May-Grünwald-Giemsa stain; bone marrow smear — 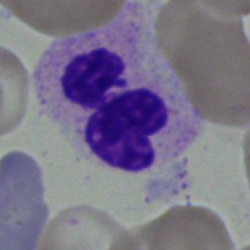The cell is segmented neutrophil.